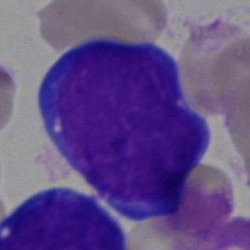
Impression — blast.